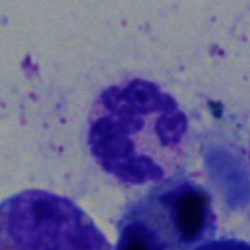
Cell: segmented neutrophil.